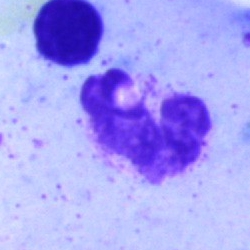
Morphology → neutrophil (segmented).